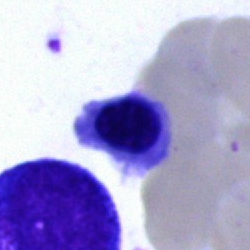Q: Which cell type is shown here?
A: Erythroblast.